Bone marrow smear: 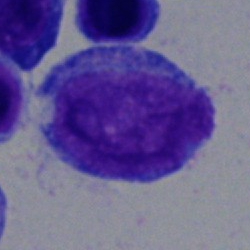
Showing a blast cell.